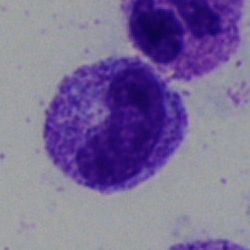 Q: What cell is this?
A: A band neutrophil.